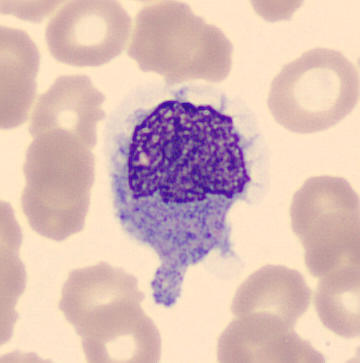 Cell — monocyte.
Image: Peripheral blood film.